Peripheral blood smear:
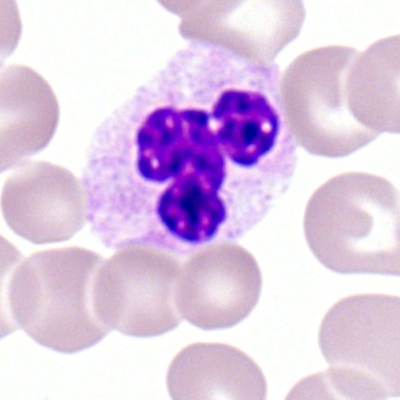

Q: What cell is this?
A: A neutrophil (segmented).